250 by 250 pixels; bone marrow smear; brightfield, 40× oil-immersion objective: 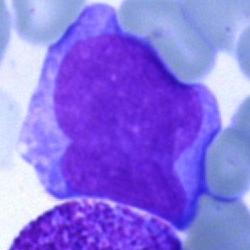

Q: Which cell type is shown here?
A: This is a blast cell.